Peripheral blood film
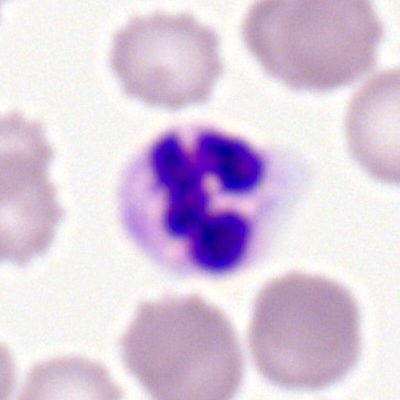
Impression → segmented neutrophil.